Bone marrow smear — 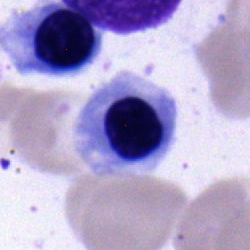Nucleated red cell.